Single-cell crop. Peripheral blood film. 100× objective, oil immersion — 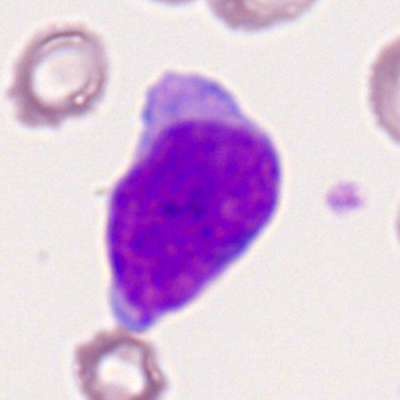

The morphological class is myeloblast.